Bone marrow smear.
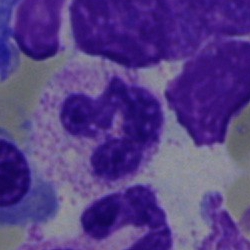
{"cell_type": "polymorphonuclear neutrophil", "lineage": "myeloid"}